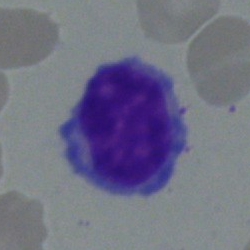The morphological class is lymphocyte.